Bone marrow aspirate smear:
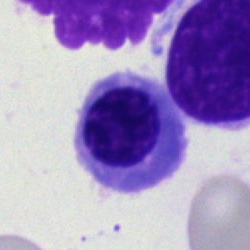
Cell type: normoblast.